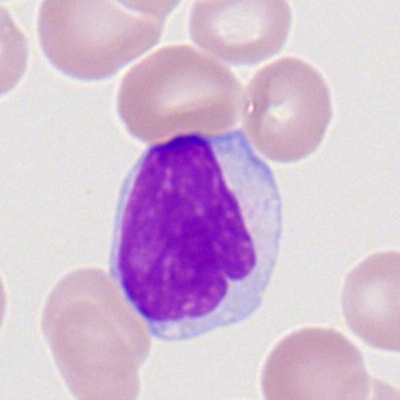

Specimen: peripheral blood smear.
Cell type: typical lymphocyte.